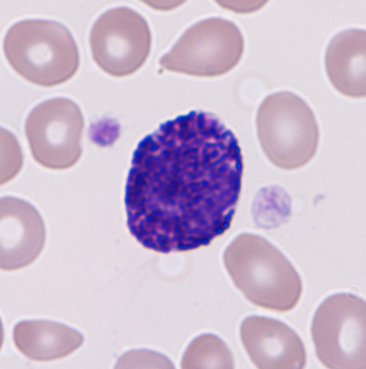

This is a basophil.

Image: Peripheral blood smear.